Bone marrow smear
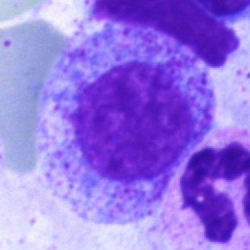This is a myelocyte.